Bone marrow aspirate smear: 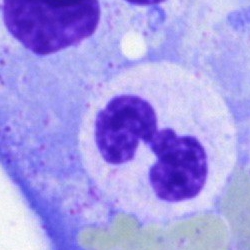 Q: What cell is this?
A: It is a neutrophil (segmented).